Bone marrow smear; 40× objective, oil immersion:
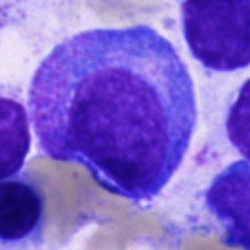 Impression — promyelocyte.